Peripheral blood film: 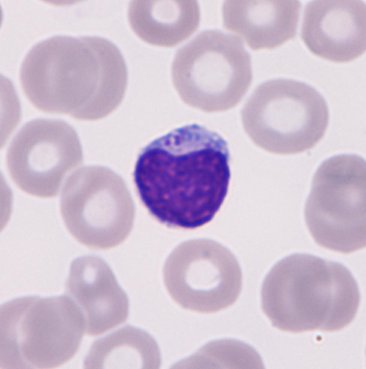Q: What is the morphological classification of this cell?
A: A lymphocyte.